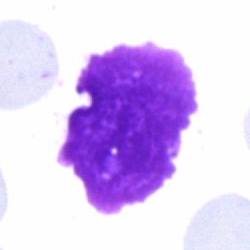Showing a Gumprecht shadow.